Bone marrow aspirate smear. Pappenheim-stained:
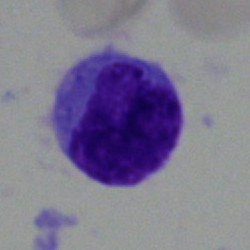 Q: What cell is this?
A: A lymphocyte.